Bone marrow aspirate smear.
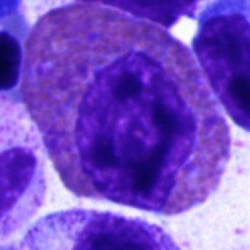Eosinophilic granulocyte.